MGG-stained · bone marrow aspirate smear.
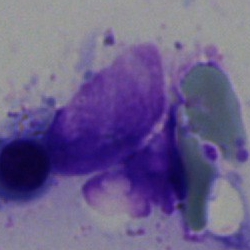 An artifact.